Image size 250×250. Bone marrow smear
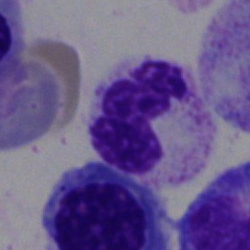 A segmented neutrophil.